250×250 px; bone marrow aspirate smear; cell of interest centered in the field:
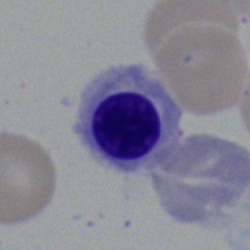
Specimen: bone marrow aspirate smear.
Classification: nucleated red cell.
Lineage: erythroid.